Peripheral blood film.
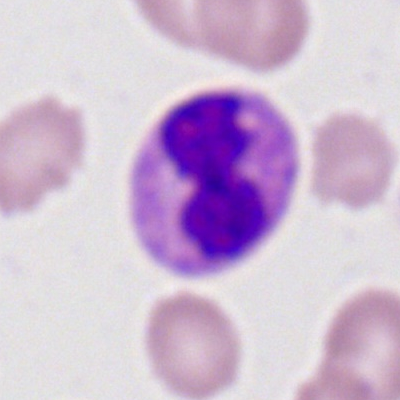 The cell shown is a neutrophil (segmented).